Bone marrow aspirate smear: 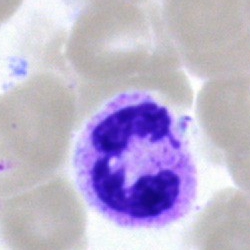 Impression → polymorphonuclear neutrophil.